Image size 250×250 · bone marrow smear: 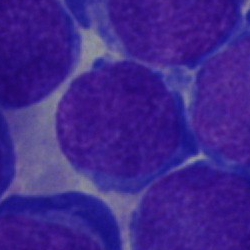

The morphological class is blast.